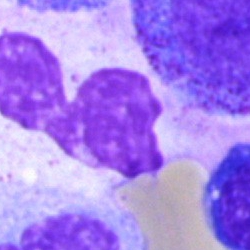 {"cell_type": "neutrophil (segmented)"}